Bone marrow smear; brightfield microscopy, 40× oil immersion; single-cell crop: 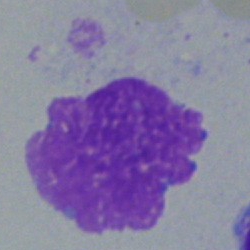Q: What is shown here?
A: Artefact.